40× objective, oil immersion · Pappenheim-stained · bone marrow smear — 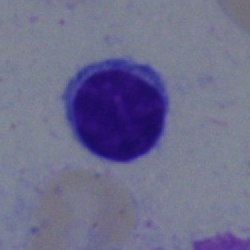 Showing a lymphocyte.